Bone marrow aspirate smear
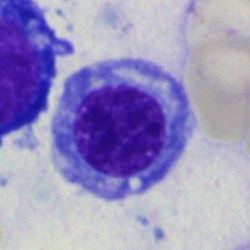Nucleated red cell.